Bone marrow aspirate smear: 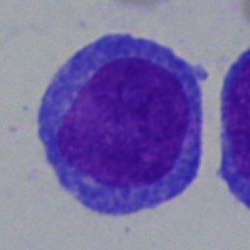 Morphology → blast cell.